250×250. Bone marrow aspirate smear. Single-cell crop: 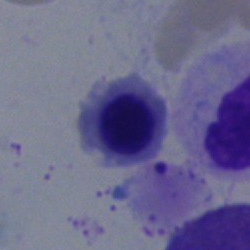

Cell = nucleated red cell.